Single-cell crop. Bone marrow aspirate smear.
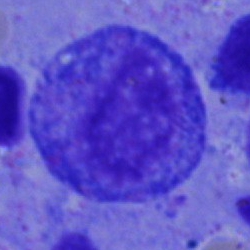

Classification = promyelocyte.